Bone marrow aspirate smear
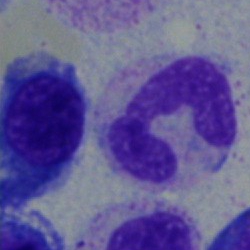 Q: What cell is this?
A: It is a band-form neutrophil.